Bone marrow aspirate smear · brightfield microscopy, 40× oil immersion — 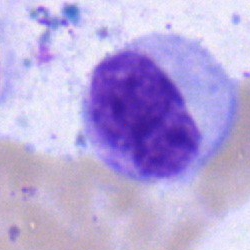

This is a metamyelocyte.